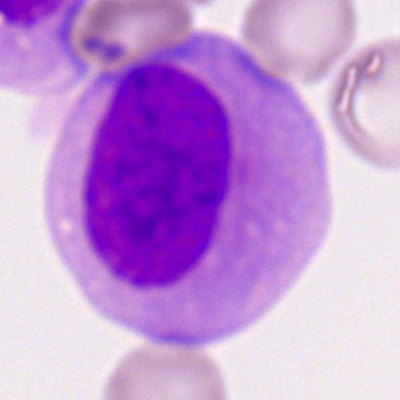
Specimen: peripheral blood film.
Classification: myeloblast.
Lineage: myeloid.